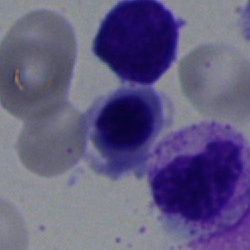 The cell shown is a normoblast.